Peripheral blood smear: 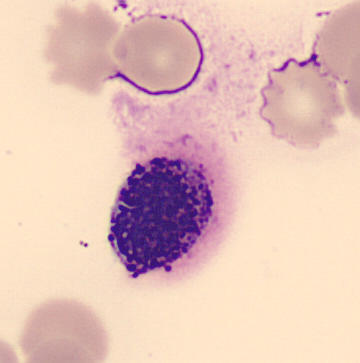Cell type — basophil.